Pappenheim-stained. Image size 250×250. Bone marrow smear: 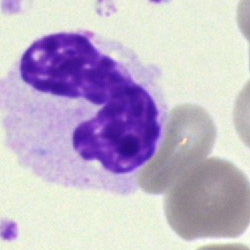Classification: neutrophil (segmented).